Bone marrow aspirate smear.
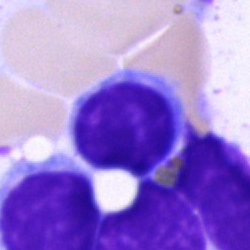Specimen: bone marrow smear.
Morphological class: lymphocyte.